Cropped around one cell · bone marrow aspirate smear:
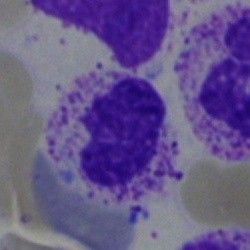Morphology consistent with a polymorphonuclear neutrophil.